Bone marrow smear — 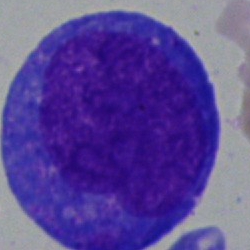Morphological class: blast.